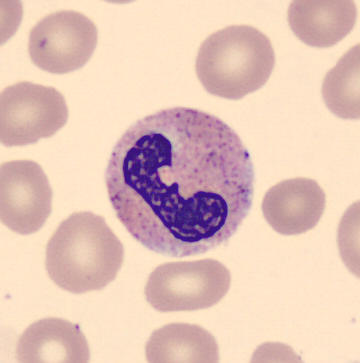
Cell type — polymorphonuclear neutrophil.

Preparation: Peripheral blood smear.